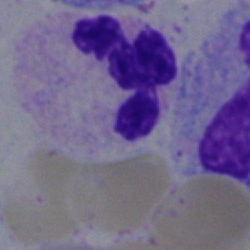
Showing a neutrophil (segmented).